Brightfield, 100× oil-immersion objective · peripheral blood film:
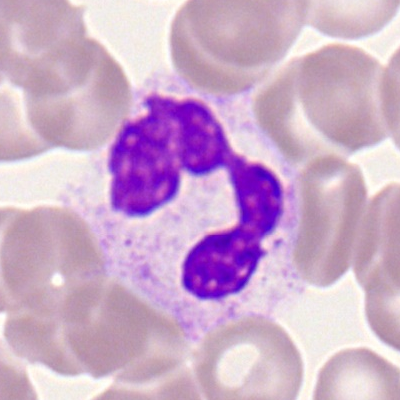

Specimen: peripheral blood smear.
Classification: polymorphonuclear neutrophil.
Lineage: myeloid.